Bone marrow aspirate smear — 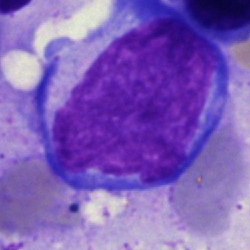 This is a blast cell.